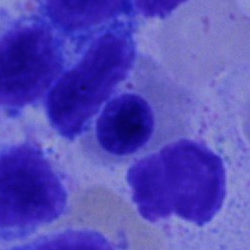Bone marrow aspirate smear, cell at the center — nucleated red cell.